Bone marrow aspirate smear — 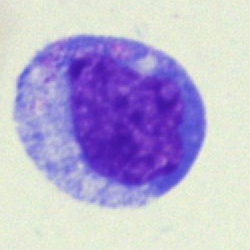

The morphological class is promyelocyte.